Bone marrow smear.
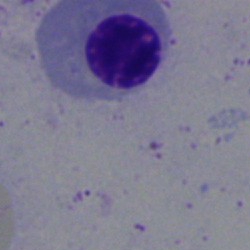

Showing a nucleated red blood cell.